Pappenheim-stained; 40× oil immersion; bone marrow aspirate smear — 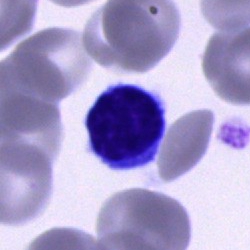Specimen: bone marrow smear.
Cell type: lymphocyte.
Lineage: lymphoid.